250×250; bone marrow smear:
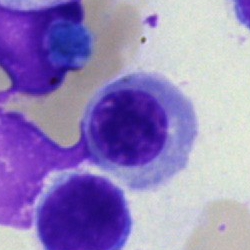
Q: What is shown here?
A: Nucleated red cell.